MGG-stained. Bone marrow smear:
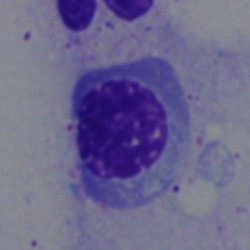Q: What is shown here?
A: This is a nucleated red blood cell.